Bone marrow smear
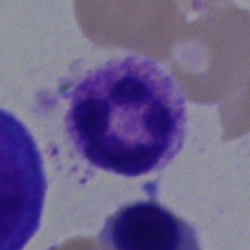

Q: What is shown here?
A: A segmented neutrophil.